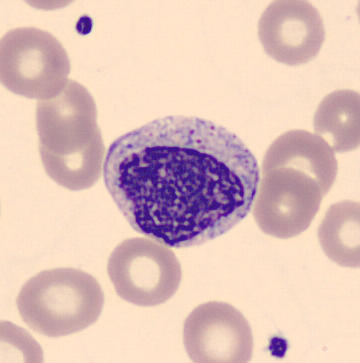Specimen: peripheral blood film.
Cell type: myelocyte.
Lineage: myeloid. Cropped around one cell.